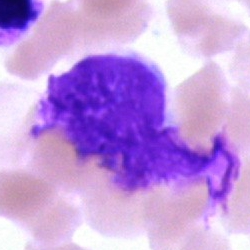
Single-cell crop from a bone marrow smear: artifact.